Bone marrow smear
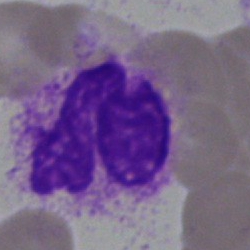
Showing an artefact.